Bone marrow aspirate smear.
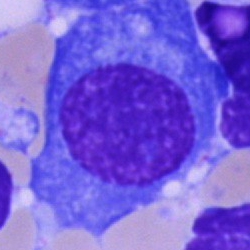 Morphology consistent with a plasmacyte.